Bone marrow smear
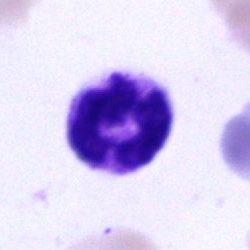

Morphological class: neutrophil (segmented).